Bone marrow aspirate smear.
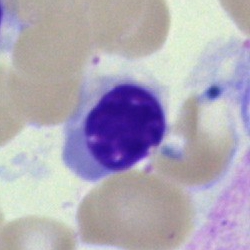Showing a nucleated red blood cell.